Cell of interest centered in the field. Bone marrow smear — 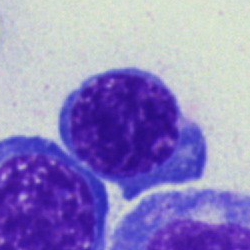

{"cell_type": "normoblast"}